Bone marrow aspirate smear.
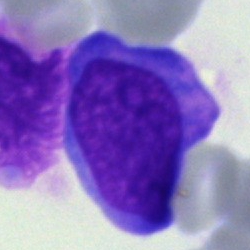 Q: What is the morphological classification of this cell?
A: A blast.